Bone marrow smear. Image size 250×250.
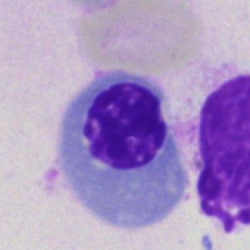
Q: What is shown here?
A: Nucleated red cell.